Bone marrow smear.
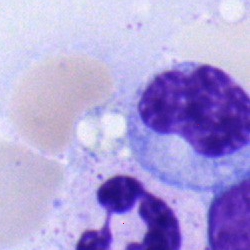 Classification: lymphocyte.